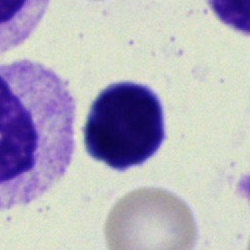 {"cell_type": "lymphocyte"}